Bone marrow smear — 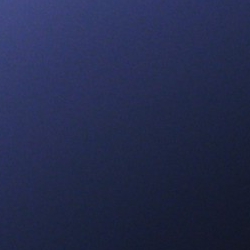

Q: What is shown here?
A: An artifact.